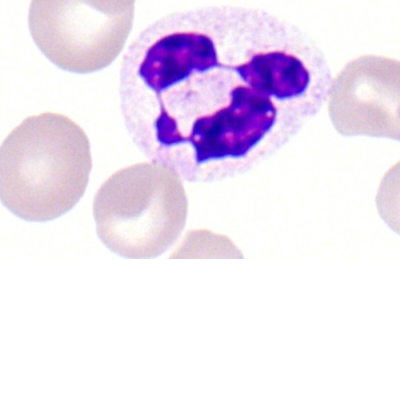The cell is polymorphonuclear neutrophil.